Bone marrow aspirate smear:
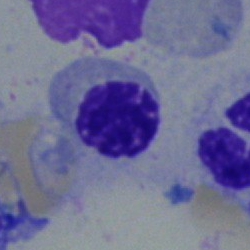This is a nucleated red cell.